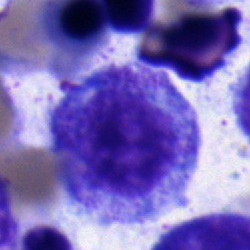
A promyelocyte on a bone marrow smear.